Peripheral blood smear
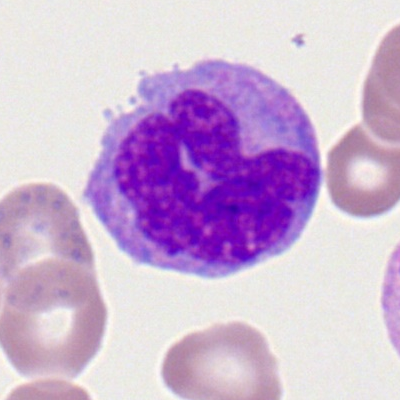
{"cell_type": "monocyte", "lineage": "myeloid"}